Bone marrow smear. Image size 250×250.
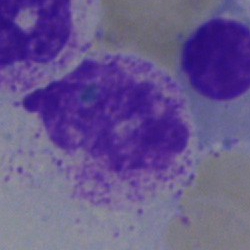

This is a segmented neutrophil.